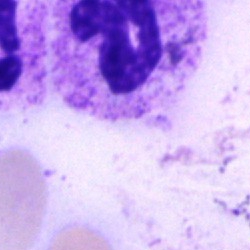
A neutrophil (segmented) on a bone marrow smear.